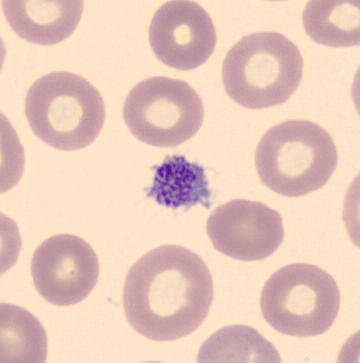
Peripheral blood film.
Classification — platelet.